May-Grünwald-Giemsa stain. 40× oil immersion. Bone marrow aspirate smear.
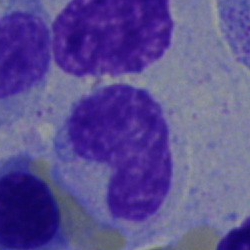
Cell type = erythroblast.